Bone marrow smear.
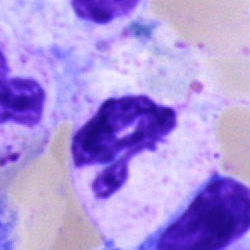

Classification — neutrophil (segmented).